Cropped around one cell · bone marrow smear.
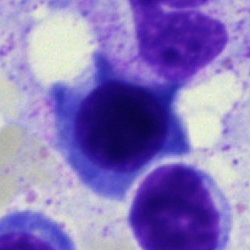 Nucleated red blood cell.